Bone marrow aspirate smear
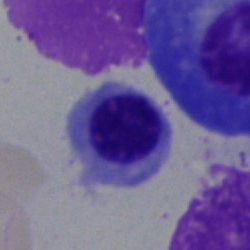

Morphological class = nucleated red blood cell.